Bone marrow smear: 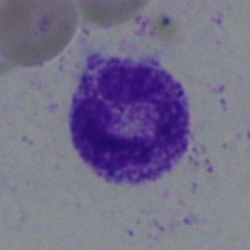

Q: What is the morphological classification of this cell?
A: This is a segmented neutrophil.